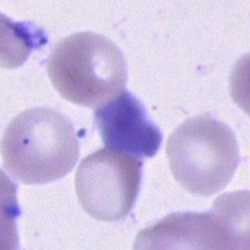Specimen: bone marrow aspirate smear.
Morphological class: artefact.